Image size 250×250. Bone marrow smear — 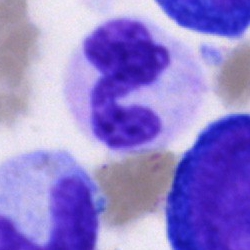

Segmented neutrophil.